40× oil immersion. Bone marrow aspirate smear. May-Grünwald-Giemsa stain.
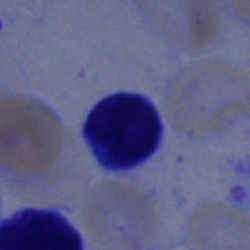 Q: What is shown here?
A: A lymphocyte.